Field centered on one cell. Bone marrow aspirate smear:
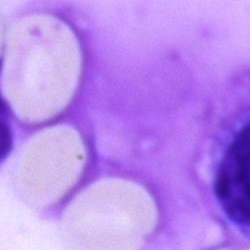Morphological class — artifact.